May-Grünwald-Giemsa stain; 250×250 px; bone marrow aspirate smear — 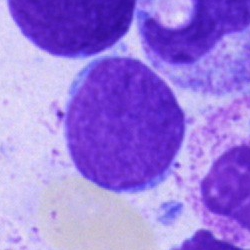

Specimen: bone marrow smear.
Cell: blast cell.